May-Grünwald-Giemsa/Pappenheim stain. Bone marrow aspirate smear.
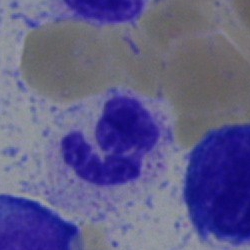
Specimen: bone marrow smear.
Cell: neutrophil (segmented).
Lineage: myeloid.